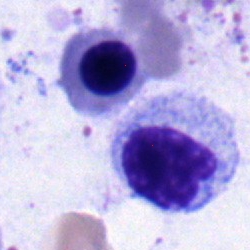A nucleated red blood cell.